Bone marrow aspirate smear: 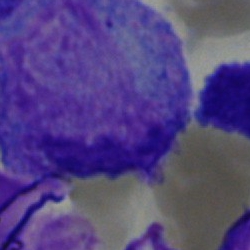
The cell shown is a blast.